Bone marrow smear
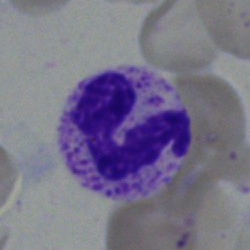Classification: neutrophil (segmented).